Bone marrow aspirate smear; brightfield, 40× oil-immersion objective; 250×250 — 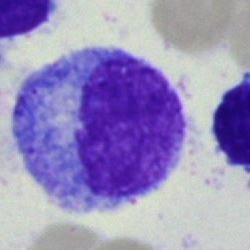 Cell: myelocyte.